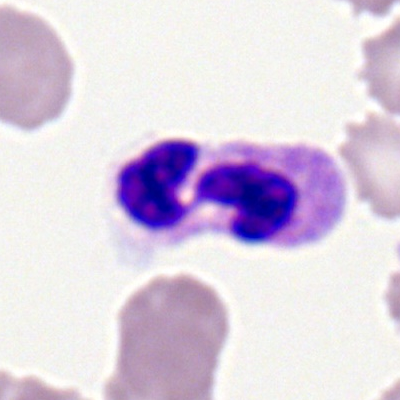 The cell shown is a neutrophil (segmented).